Cell of interest centered in the field · bone marrow aspirate smear.
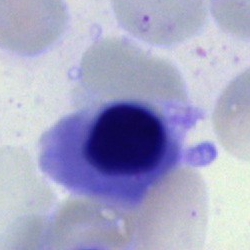 Morphology — normoblast.